Field centered on one cell. Bone marrow smear:
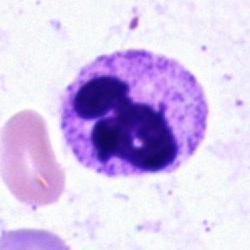The cell is segmented neutrophil.